Bone marrow smear · MGG-stained
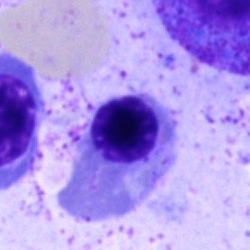

Cell: erythroblast.